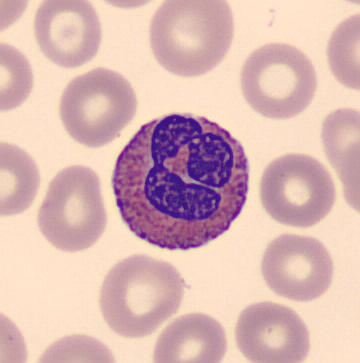 Image: May-Grünwald-Giemsa-stained. Automated cell imaging (CellaVision DM96). Peripheral blood smear. Classification — eosinophil.